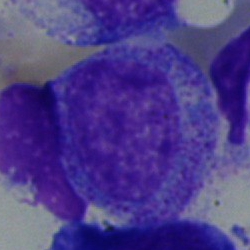Morphology → myelocyte.